Bone marrow aspirate smear
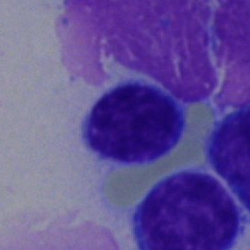 The cell type is lymphocyte.